Peripheral blood smear: 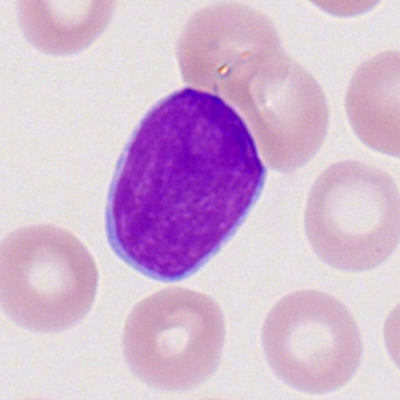
The classification is myeloblast.